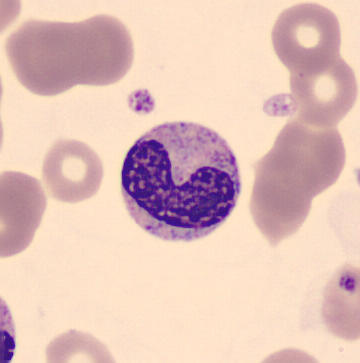 Q: What is shown here?
A: Stab cell.